Brightfield, 40× oil-immersion objective. Bone marrow aspirate smear:
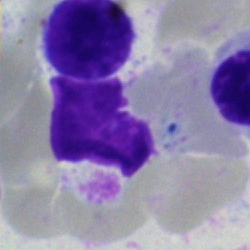
The cell is artefact.